Bone marrow smear:
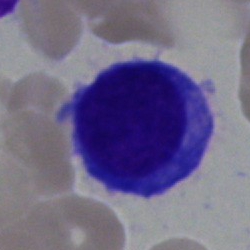

Q: Which cell type is shown here?
A: A plasmacyte.